Bone marrow smear · Pappenheim-stained:
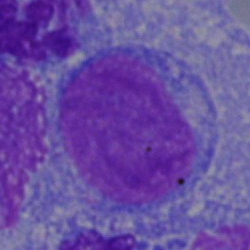 This is a blast cell.